250×250 px. Bone marrow smear: 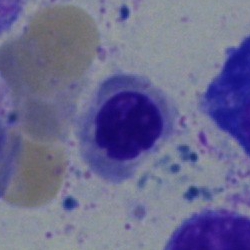Morphology → nucleated red cell.